Pappenheim-stained; bone marrow smear — 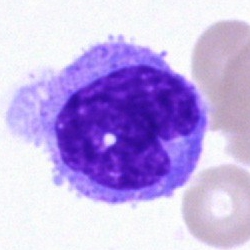Showing a monocyte.